Bone marrow aspirate smear
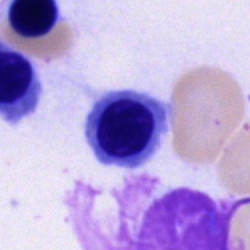
Cell — normoblast.